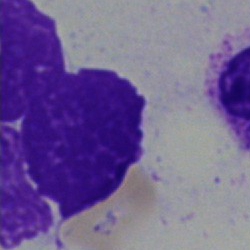

Q: What is shown here?
A: This is an artifact.